Bone marrow aspirate smear.
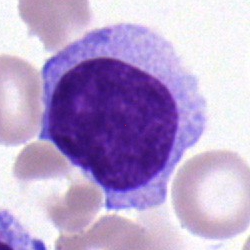 The cell type is lymphocyte.